Bone marrow aspirate smear
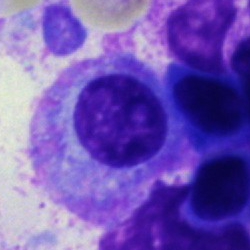Cell — plasma cell.